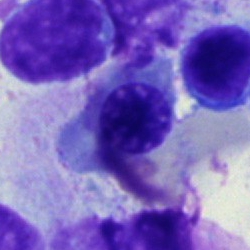

{"cell_type": "erythroblast", "lineage": "erythroid"}